Peripheral blood smear.
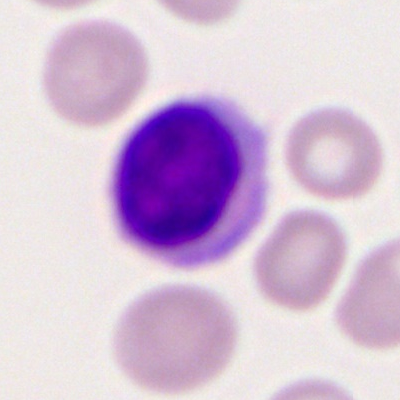{"cell_type": "typical lymphocyte"}